Pappenheim-stained. Bone marrow aspirate smear. Brightfield microscopy, 40× oil immersion
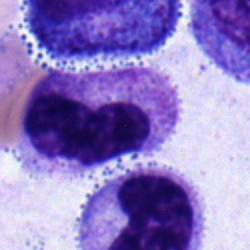 A stab cell.